Peripheral blood film:
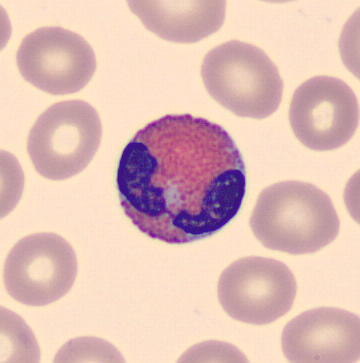 Morphology → eosinophilic granulocyte.